Bone marrow smear. 40× oil immersion.
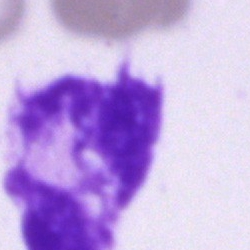

Morphology — artifact.